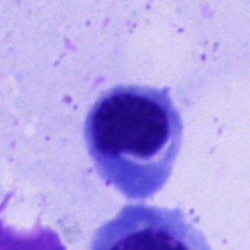 Q: What is the morphological classification of this cell?
A: Nucleated red cell.